Bone marrow smear · brightfield microscopy, 40× oil immersion.
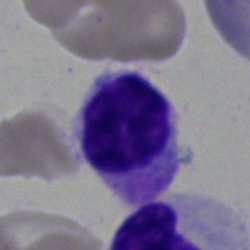
Specimen: bone marrow aspirate smear.
Cell: lymphocyte.
Lineage: lymphoid.